Bone marrow aspirate smear · cropped around one cell · 250×250 px.
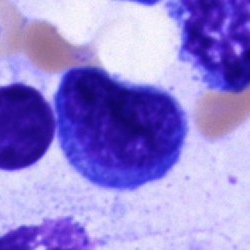 Morphological class: blast.